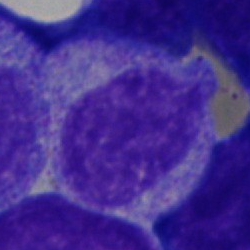
Classification: myelocyte.